MGG-stained; brightfield, 40× oil-immersion objective; bone marrow smear:
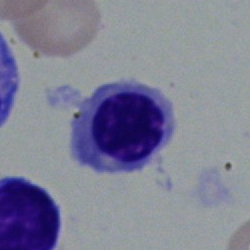 Specimen: bone marrow smear.
Cell: nucleated red blood cell.